Brightfield microscopy, 40× oil immersion · bone marrow aspirate smear:
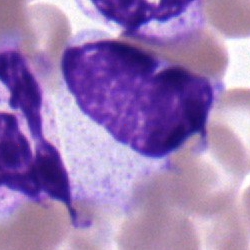 Morphology consistent with a stab cell.